Pappenheim-stained; cell of interest centered in the field; bone marrow smear
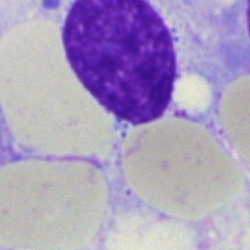The cell shown is an artefact.